Peripheral blood smear
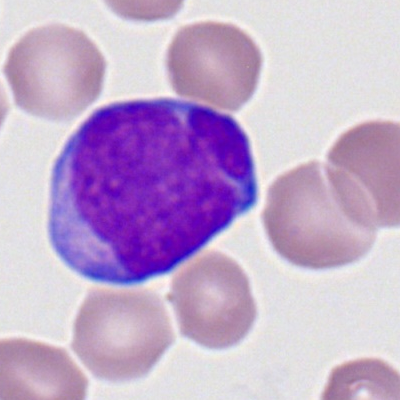 The cell type is myeloblast.